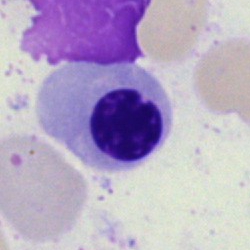
Specimen: bone marrow aspirate smear.
Morphological class: erythroblast.